40× objective, oil immersion. Image size 250×250. Bone marrow smear.
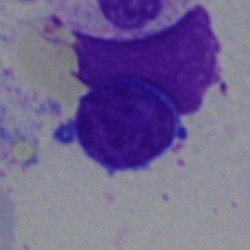
The morphological class is artifact.